Bone marrow aspirate smear. Cropped around one cell: 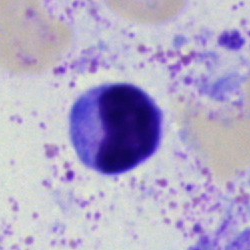
Lymphocyte.